Bone marrow aspirate smear
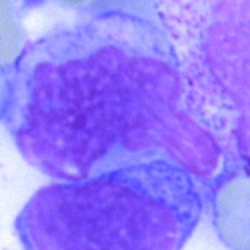

The cell is monocyte.